May-Grünwald-Giemsa/Pappenheim stain; bone marrow aspirate smear:
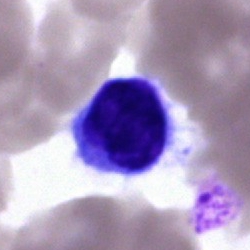

Specimen: bone marrow aspirate smear.
Cell: lymphocyte.
Lineage: lymphoid.